Bone marrow smear
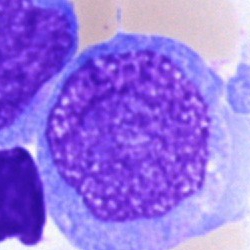

Specimen: bone marrow aspirate smear.
Morphological class: blast.